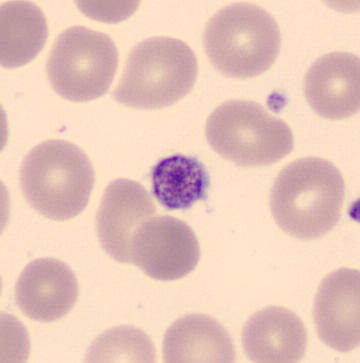

Peripheral blood film.
Morphology consistent with a thrombocyte.